May-Grünwald-Giemsa stain · bone marrow smear · 250×250
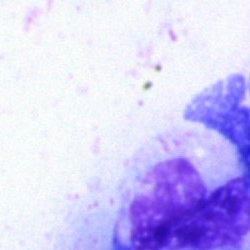 The cell shown is an artefact.